Bone marrow smear. Brightfield, 40× oil-immersion objective. Image size 250×250.
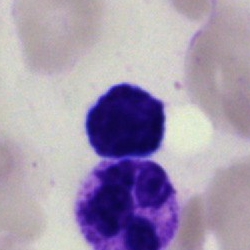

Lymphocyte.